Bone marrow aspirate smear.
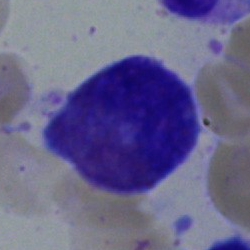The cell shown is an eosinophilic granulocyte.